Bone marrow smear: 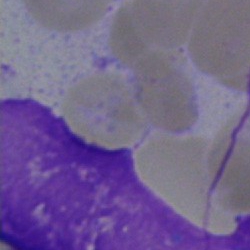

Specimen: bone marrow aspirate smear.
Morphological class: artifact.